Image size 250×250 · bone marrow aspirate smear.
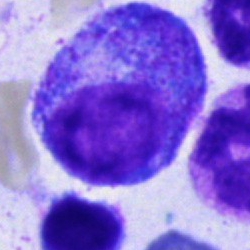Q: What cell is this?
A: This is a progranulocyte.